Bone marrow smear.
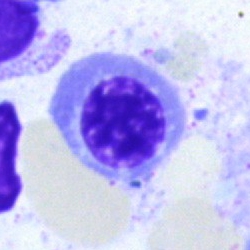

Morphology consistent with a nucleated red cell.